Peripheral blood film
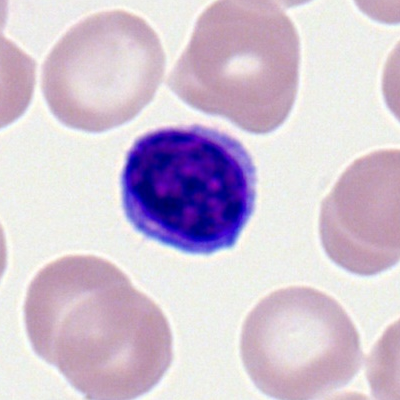This is a typical lymphocyte.